Bone marrow smear — 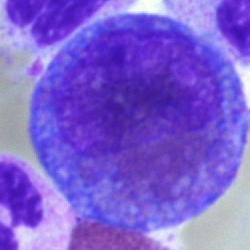
Morphological class: promyelocyte.